Bone marrow smear. Brightfield, 40× oil-immersion objective. Single-cell crop:
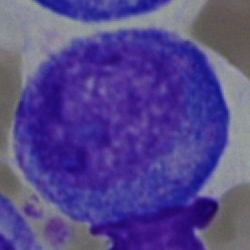

The cell shown is a progranulocyte.